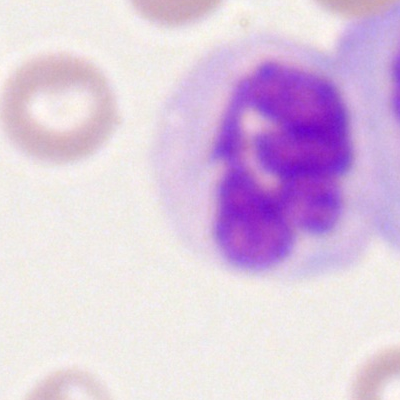Single-cell crop from a peripheral blood smear: polymorphonuclear neutrophil.